250 by 250 pixels; bone marrow smear: 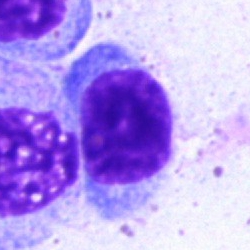 Cell type: lymphocyte.